Bone marrow aspirate smear. 250 by 250 pixels: 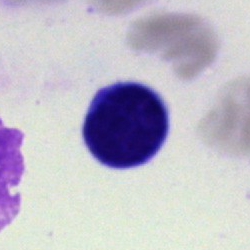 Cell: lymphocyte.